Bone marrow smear. 250×250 px:
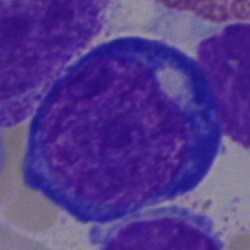A proerythroblast.